Bone marrow smear. May-Grünwald-Giemsa/Pappenheim stain.
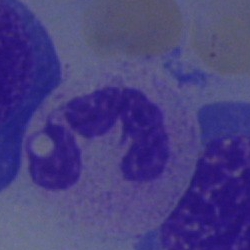

Segmented neutrophil.